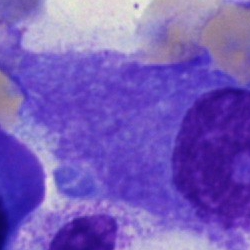

Q: What is shown here?
A: Artefact.